Bone marrow smear; 250×250 px
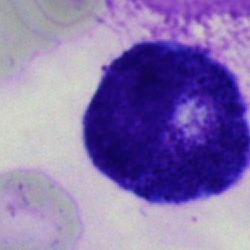

Q: Identify the cell.
A: A progranulocyte.